Bone marrow aspirate smear: 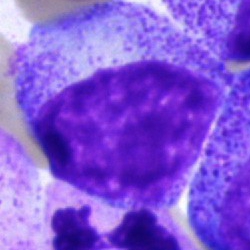 This is a progranulocyte.